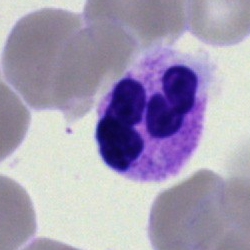The classification is neutrophil (segmented).